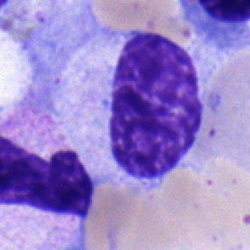

Morphological class — myelocyte.